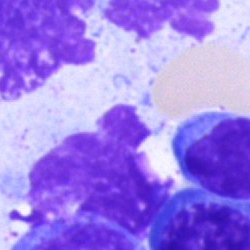

Morphological class: artefact.